Bone marrow smear
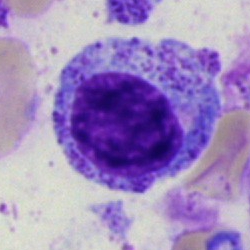 Cell type = myelocyte.